Bone marrow aspirate smear. Brightfield, 40× oil-immersion objective: 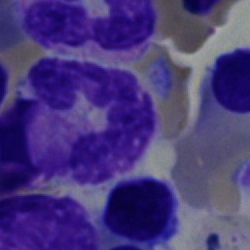
Q: Identify the cell.
A: This is a polymorphonuclear neutrophil.